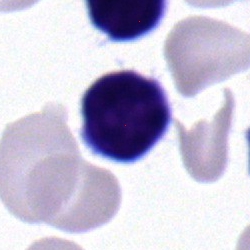

A lymphocyte.